Bone marrow aspirate smear; single-cell crop.
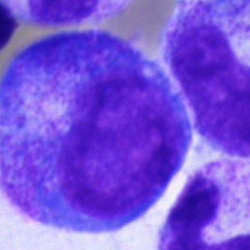

Classification: progranulocyte.